Bone marrow smear — 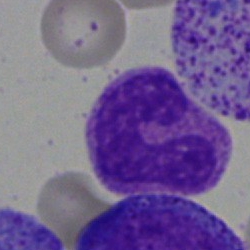 Morphology — band neutrophil.